Brightfield, 40× oil-immersion objective; field centered on one cell; bone marrow smear.
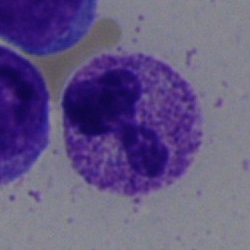Cell type — segmented neutrophil.